Bone marrow smear
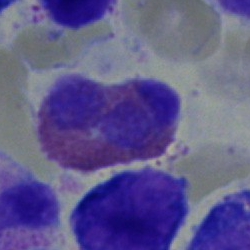

The cell shown is an eosinophilic granulocyte.